Pappenheim-stained; bone marrow aspirate smear: 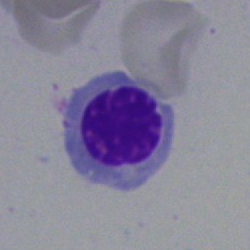
Normoblast.